Bone marrow aspirate smear
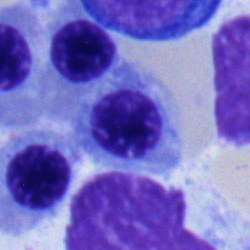Specimen: bone marrow aspirate smear.
Cell: lymphocyte.